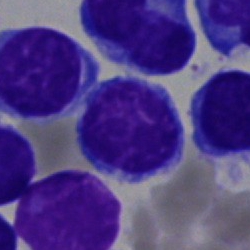

Specimen: bone marrow aspirate smear.
Morphological class: lymphocyte.
Lineage: lymphoid.